Bone marrow aspirate smear; Pappenheim-stained — 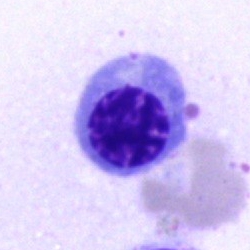 Classification — normoblast.